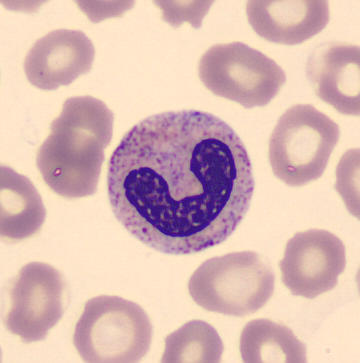
Peripheral blood smear.

Q: What type of cell is this?
A: Stab cell.